Single-cell crop. Bone marrow aspirate smear: 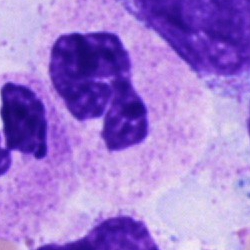
Morphology → neutrophil (segmented).